Bone marrow aspirate smear:
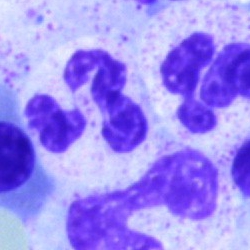
A segmented neutrophil.